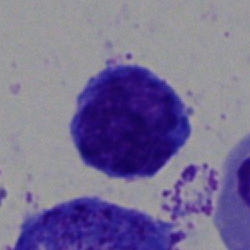

Q: What is shown here?
A: Lymphocyte.